Brightfield, 40× oil-immersion objective; bone marrow aspirate smear:
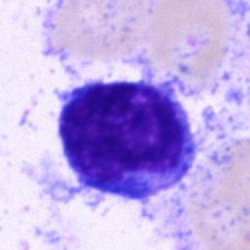 The cell type is blast cell.